Pappenheim-stained · bone marrow smear.
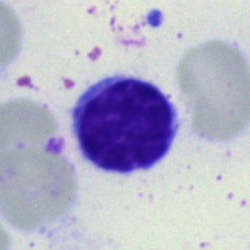

Cell at the center identified as a lymphocyte.